Cell of interest centered in the field. Bone marrow aspirate smear: 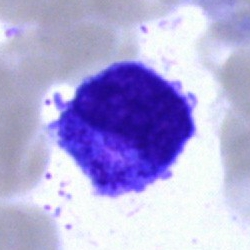
Q: What is shown here?
A: It is a progranulocyte.